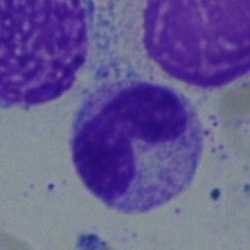

Impression — stab cell.